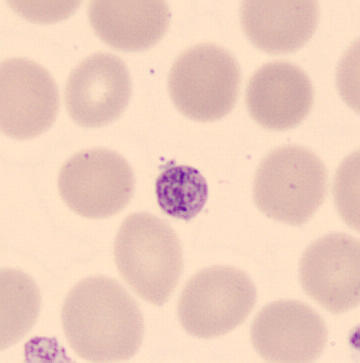 Preparation: 360×363; May-Grünwald-Giemsa-stained; peripheral blood film.

Impression → platelet.